Bone marrow aspirate smear. 40× oil immersion.
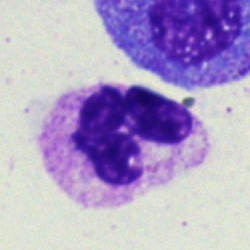 Specimen: bone marrow aspirate smear.
Morphological class: segmented neutrophil.